Bone marrow smear: 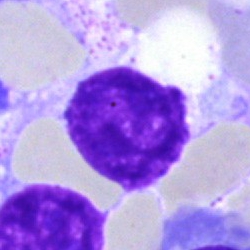Specimen: bone marrow aspirate smear.
Cell type: artifact.